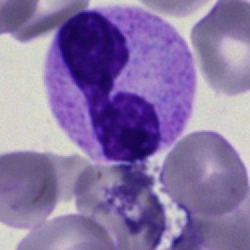
A neutrophil (segmented).